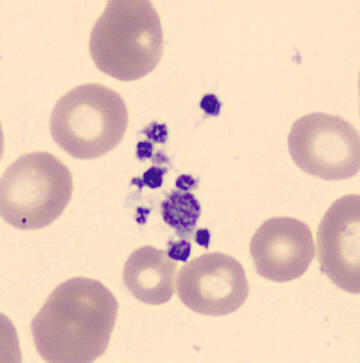

Acquisition: Image size 360×363; peripheral blood smear; MGG-stained.
Classification = platelet (thrombocyte).